Peripheral blood film · Romanowsky-stained · 100× oil immersion, 14.14 px/µm:
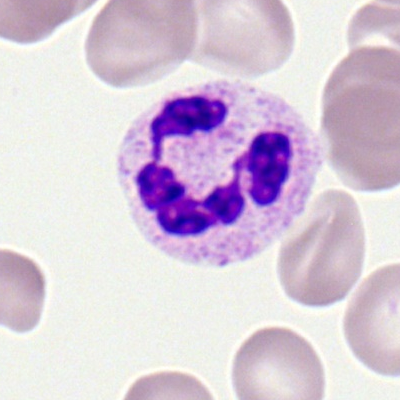A segmented neutrophil.